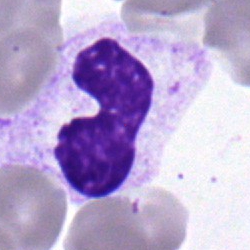
A neutrophil (segmented).